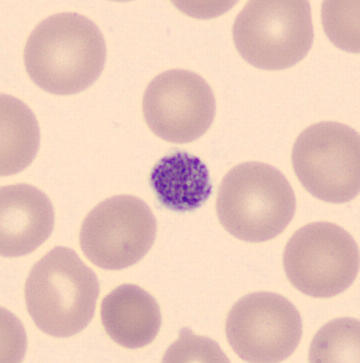
Impression — thrombocyte.